Bone marrow smear: 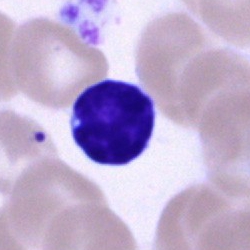

The cell type is lymphocyte.